Romanowsky stain; peripheral blood film:
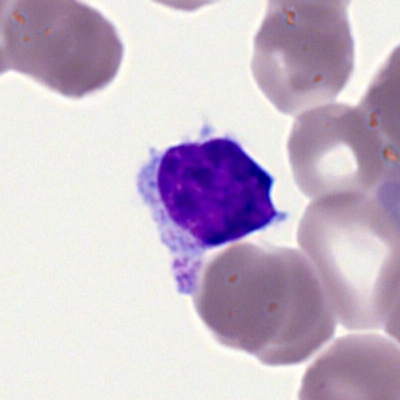 Q: Which cell type is shown here?
A: Lymphocyte.